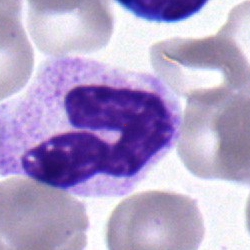 Q: What is shown here?
A: A polymorphonuclear neutrophil.